Bone marrow smear
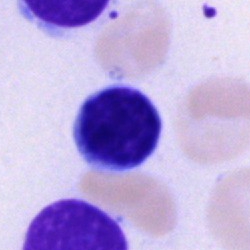
Specimen: bone marrow smear.
Morphological class: lymphocyte.